Bone marrow aspirate smear:
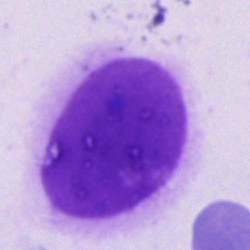Cell at the center identified as an artifact.